Peripheral blood film. 400×400:
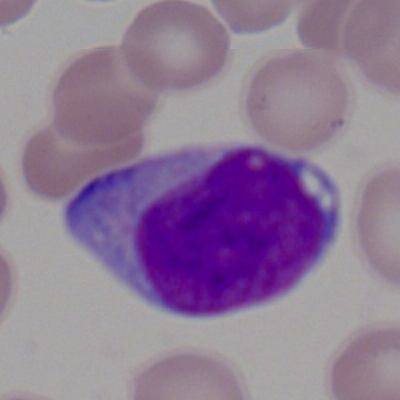 Myeloblast.